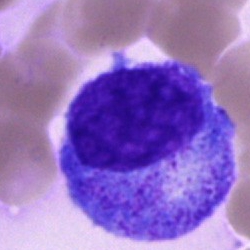
Bone marrow aspirate smear, cell at the center — promyelocyte.